Bone marrow smear: 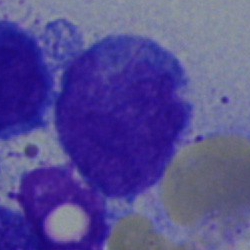Cell type: blast.